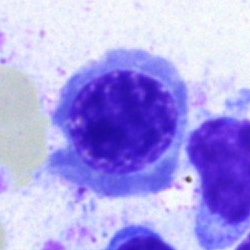Cell at the center identified as an erythroblast.